Bone marrow smear — 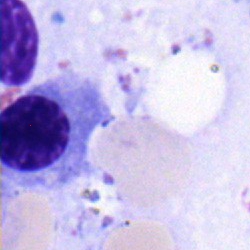

Specimen: bone marrow aspirate smear.
Morphological class: erythroblast.
Lineage: erythroid.